May-Grünwald-Giemsa stain · bone marrow aspirate smear:
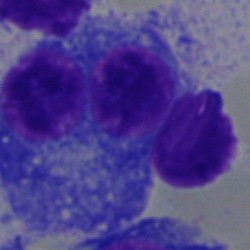

Morphology → plasmacyte.